Pappenheim-stained. Bone marrow smear. Brightfield microscopy, 40× oil immersion — 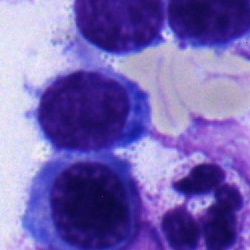
Q: What is the morphological classification of this cell?
A: It is a lymphocyte.